360×363. Peripheral blood smear — 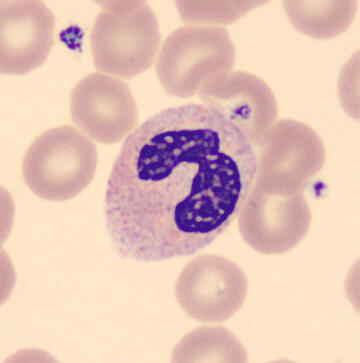

Q: Which cell type is shown here?
A: Neutrophil (segmented).